Bone marrow smear
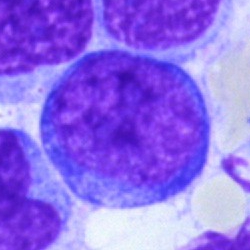

Showing a blast.